Bone marrow aspirate smear
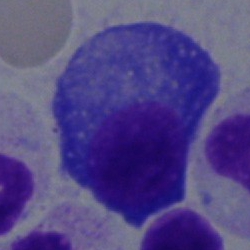

Morphological class = plasma cell.